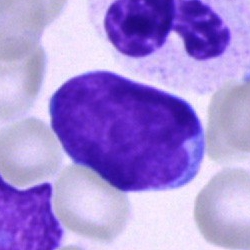
Showing a blast.